Peripheral blood smear
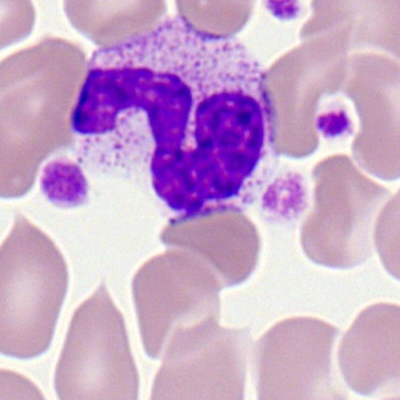 Morphology consistent with a neutrophil (segmented).